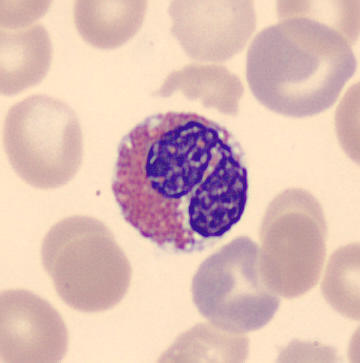
Classification — eosinophil.
Acquisition: Peripheral blood smear.